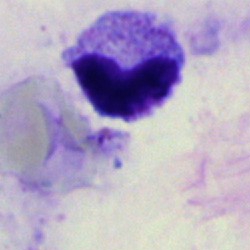Morphology consistent with an artefact.